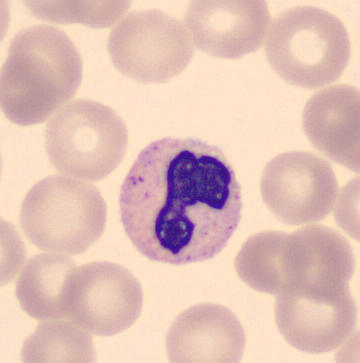 Cell type — stab cell. Peripheral blood film.